Bone marrow smear. Image size 250×250
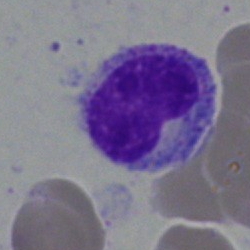 The classification is metamyelocyte.